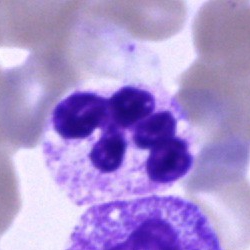

Cell type: segmented neutrophil.